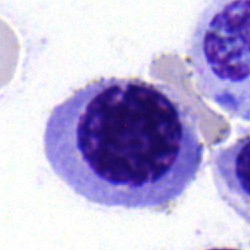
Nucleated red cell.